Bone marrow smear · brightfield, 40× oil-immersion objective: 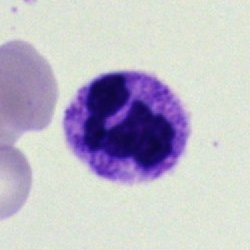Showing a neutrophil (segmented).